Bone marrow aspirate smear — 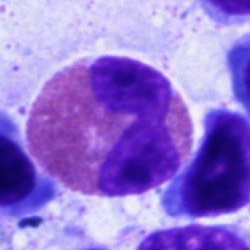

The cell is eosinophil.